Brightfield microscopy, 40× oil immersion; bone marrow smear: 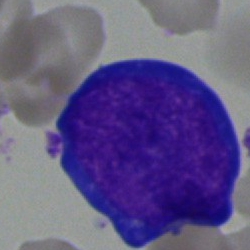 Cell type — proerythroblast.